Bone marrow smear; 250 by 250 pixels
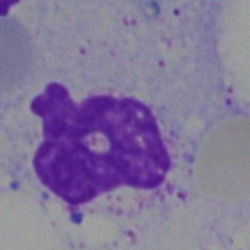 Cell: artefact.